Bone marrow aspirate smear — 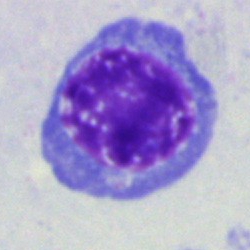
{"cell_type": "nucleated red cell"}